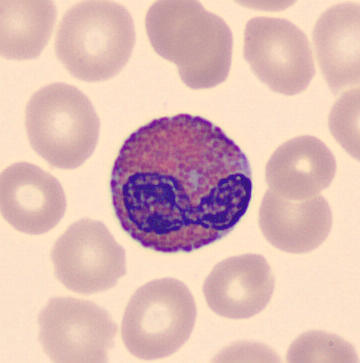Image: Peripheral blood film. MGG-stained. Q: What type of cell is this?
A: It is an eosinophil.